May-Grünwald-Giemsa stain · brightfield, 40× oil-immersion objective · bone marrow smear: 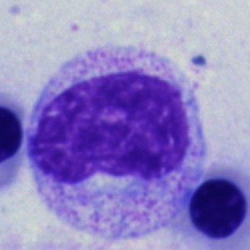
Myelocyte.